Field centered on one cell. Bone marrow aspirate smear. Brightfield microscopy, 40× oil immersion: 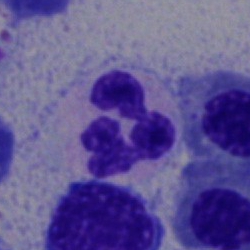Q: Which cell type is shown here?
A: It is a neutrophil (segmented).